Bone marrow smear — 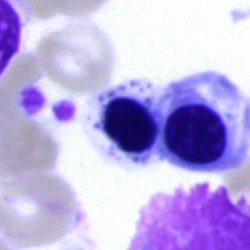
An erythroblast.